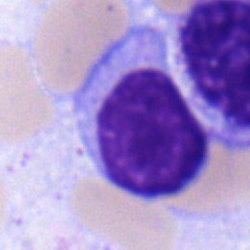 {"cell_type": "lymphocyte"}